Bone marrow smear
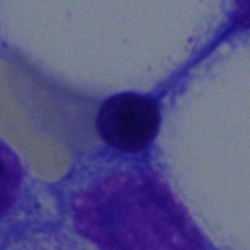Impression — normoblast.